Peripheral blood smear:
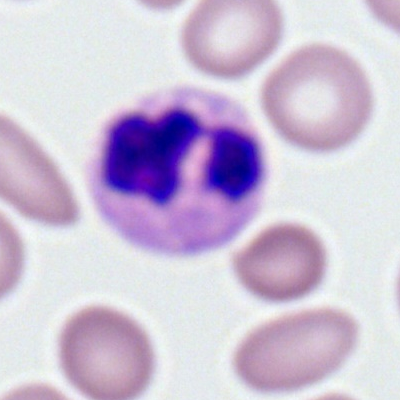
The cell shown is a segmented neutrophil.